Bone marrow aspirate smear. Cropped around one cell:
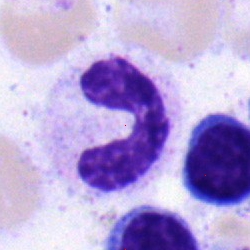
The cell is band-form neutrophil.